Bone marrow aspirate smear · May-Grünwald-Giemsa stain
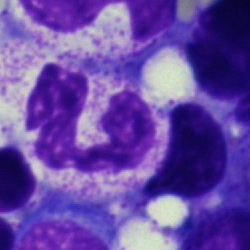
Cell type — polymorphonuclear neutrophil.